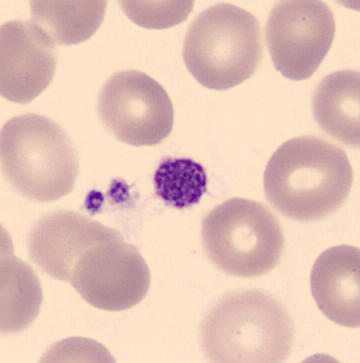Showing a platelet.
Image: Peripheral blood smear. Image size 360×363. CellaVision DM96 digital cell image.